Bone marrow aspirate smear
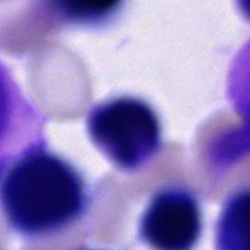

This is an unidentifiable cell.